Bone marrow smear
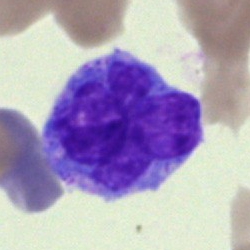 Cell: monocyte.